Image size 250×250. Bone marrow aspirate smear
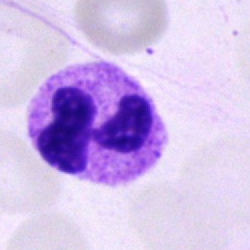 {"cell_type": "neutrophil (segmented)", "lineage": "myeloid"}